Bone marrow smear · brightfield, 40× oil-immersion objective — 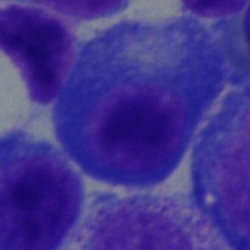

{"cell_type": "plasma cell", "lineage": "lymphoid"}